Bone marrow smear · image size 250×250:
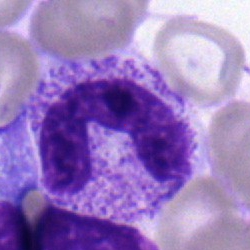

Cell = band neutrophil.